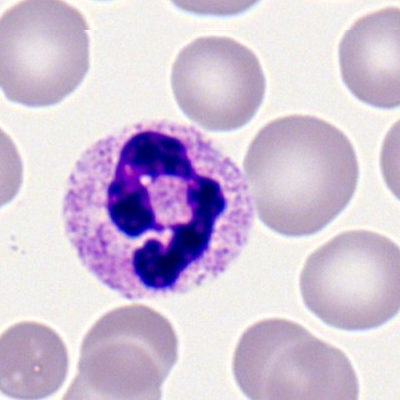Cell at the center identified as a polymorphonuclear neutrophil.